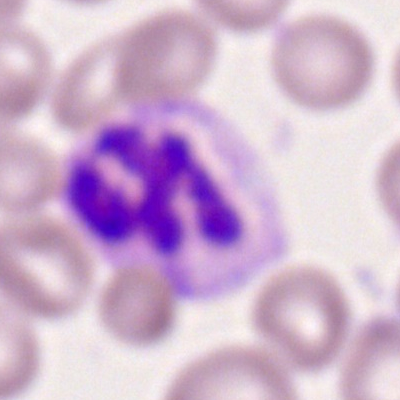

This is a segmented neutrophil.